40× objective, oil immersion. Bone marrow aspirate smear — 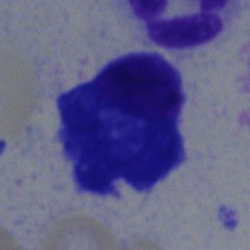

Specimen: bone marrow aspirate smear.
Cell: plasma cell.